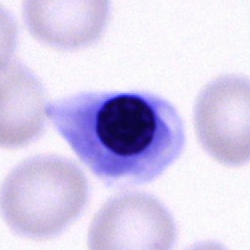

Morphological class: erythroblast.